Bone marrow aspirate smear:
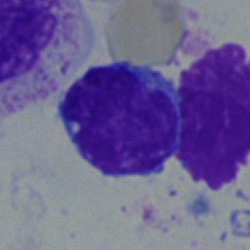

A lymphocyte.